250 by 250 pixels · bone marrow smear
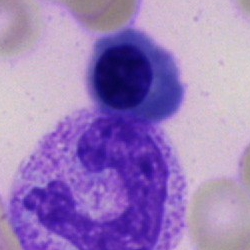
The cell type is stab cell.